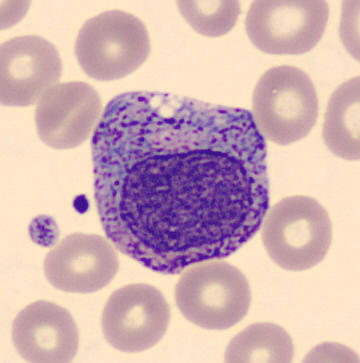

The cell shown is a myelocyte.
Preparation: Peripheral blood film · MGG-stained · cell of interest centered in the field.